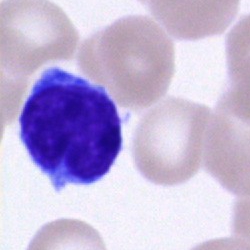Classification — lymphocyte.